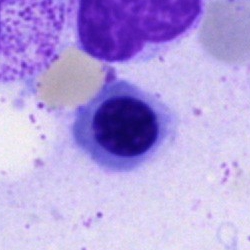 A nucleated red blood cell.